Cropped around one cell · bone marrow smear.
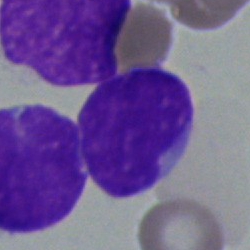The cell type is blast.